Peripheral blood film — 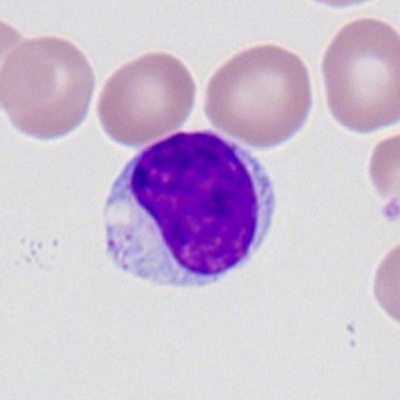 Morphological class — lymphocyte.